Bone marrow smear: 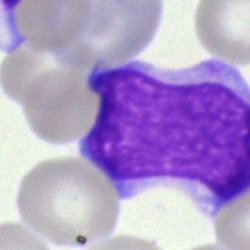
Impression — blast cell.